Cropped around one cell. Bone marrow smear — 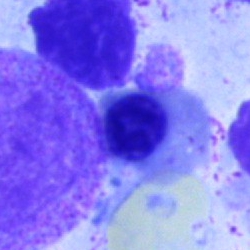
The cell type is normoblast.